Brightfield microscopy, 40× oil immersion · bone marrow smear: 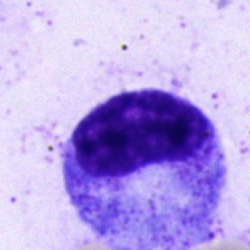 Cell at the center identified as a progranulocyte.